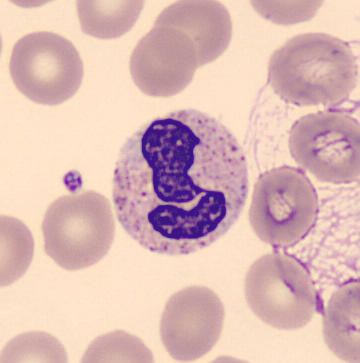 A polymorphonuclear neutrophil.